250×250 · MGG-stained · bone marrow smear — 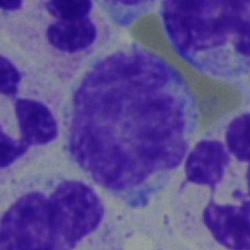{"cell_type": "monocyte", "lineage": "myeloid"}